Bone marrow aspirate smear — 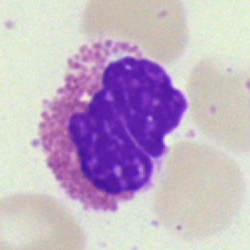 Morphology consistent with an eosinophilic granulocyte.